Bone marrow smear:
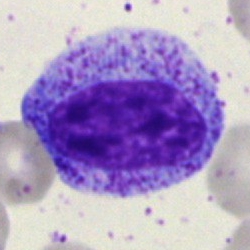
The cell type is myelocyte.